Bone marrow smear · single-cell crop:
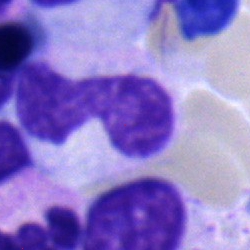The cell shown is a band-form neutrophil.